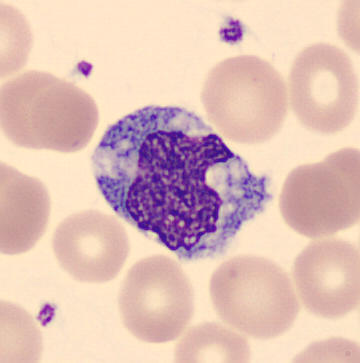 The classification is monocyte.
Preparation: Peripheral blood smear.